Bone marrow aspirate smear: 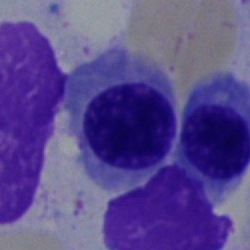 Cell = nucleated red blood cell.